250×250. 40× oil immersion. Bone marrow smear — 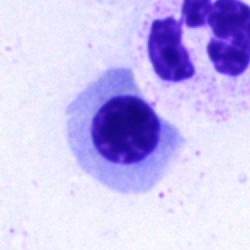A nucleated red blood cell.